Bone marrow aspirate smear; 40× objective, oil immersion:
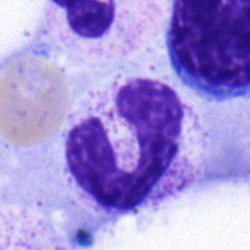
Classification — band-form neutrophil.